Bone marrow smear.
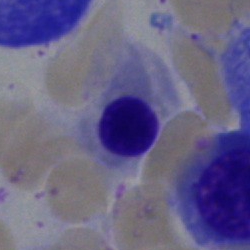

Specimen: bone marrow aspirate smear.
Cell type: erythroblast.
Lineage: erythroid.